Bone marrow smear · brightfield, 40× oil-immersion objective · field centered on one cell.
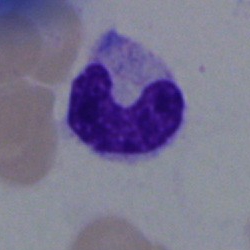

A neutrophil (band).